Bone marrow smear
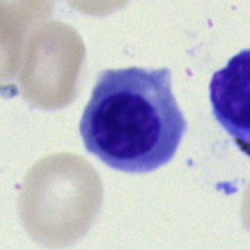{"cell_type": "nucleated red blood cell", "lineage": "erythroid"}